Bone marrow aspirate smear: 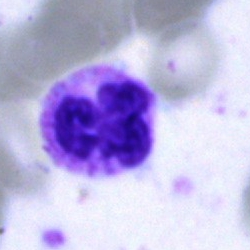

Q: What cell is this?
A: It is a polymorphonuclear neutrophil.